Bone marrow aspirate smear; May-Grünwald-Giemsa/Pappenheim stain; 250×250 px
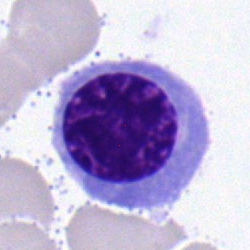Erythroblast.